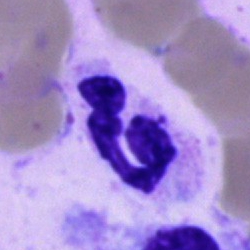

Impression — neutrophil (segmented).